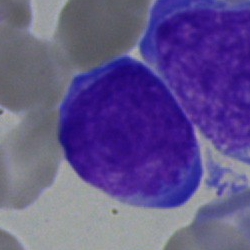
This is a blast.